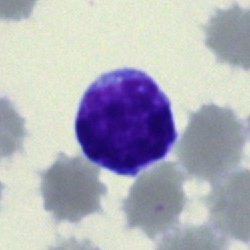
A lymphocyte on a bone marrow smear.